Bone marrow smear:
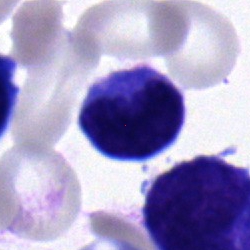

A lymphocyte.